Bone marrow smear
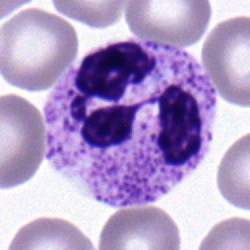
This is a neutrophil (segmented).